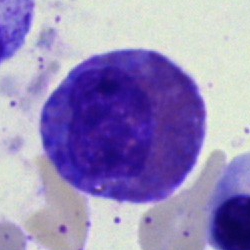
Specimen: bone marrow aspirate smear.
Classification: eosinophilic granulocyte.